Bone marrow smear
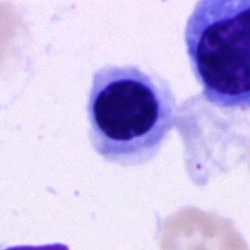A normoblast.